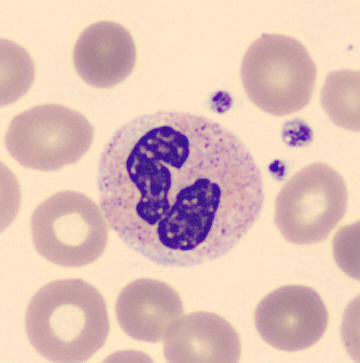
Q: What cell is this?
A: A neutrophil (segmented).